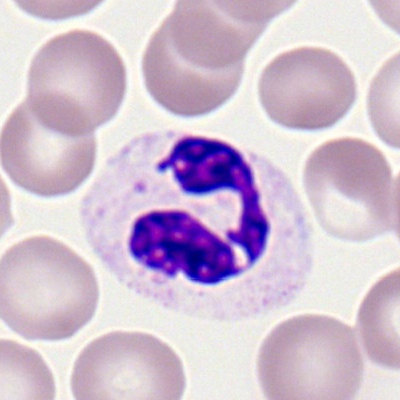Single-cell crop from a peripheral blood smear: segmented neutrophil.